Peripheral blood smear — 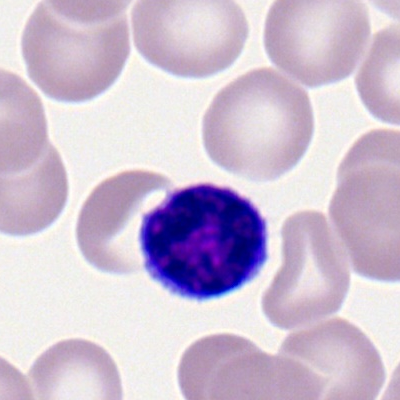
This is a lymphocyte.